Brightfield microscopy, 40× oil immersion. Bone marrow smear
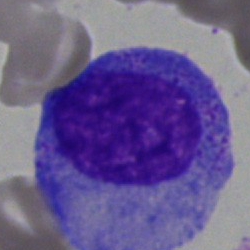 Classification: promyelocyte.